Brightfield microscopy, 40× oil immersion · bone marrow aspirate smear.
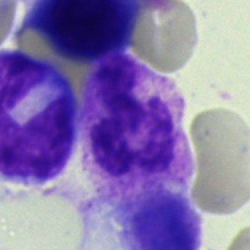The morphological class is segmented neutrophil.